Bone marrow smear.
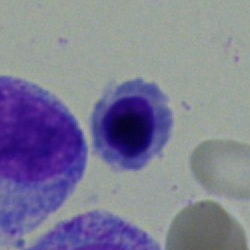 Q: What is shown here?
A: It is a nucleated red blood cell.